Bone marrow smear.
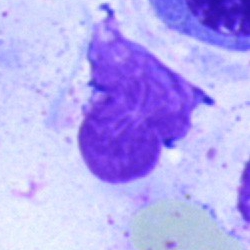 Cell at the center identified as an artefact.